Bone marrow aspirate smear
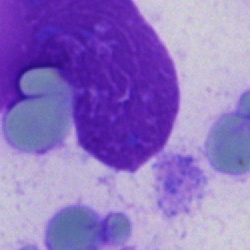Morphology consistent with an artefact.